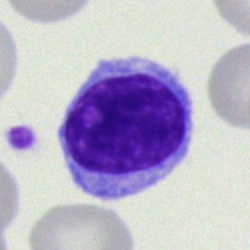 Showing a lymphocyte.